Bone marrow aspirate smear.
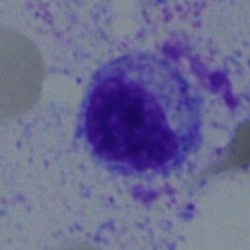 Showing a myelocyte.